Single-cell crop · bone marrow aspirate smear — 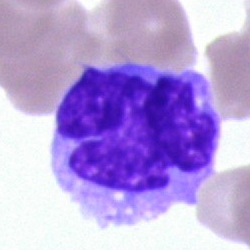Showing a monocyte.